Single-cell crop. 250 by 250 pixels. Bone marrow aspirate smear: 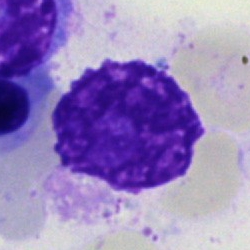
Cell — artifact.